Bone marrow aspirate smear; 250 by 250 pixels
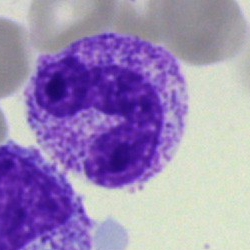 Q: Identify the cell.
A: It is a band-form neutrophil.